Bone marrow aspirate smear:
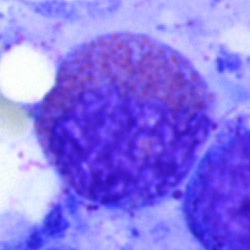

Specimen: bone marrow aspirate smear.
Cell type: eosinophil.
Lineage: myeloid.